May-Grünwald-Giemsa/Pappenheim stain; bone marrow smear — 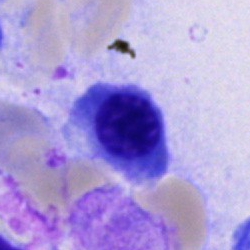 Specimen: bone marrow aspirate smear.
Cell type: normoblast.
Lineage: erythroid.